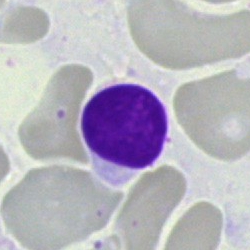 Cell = lymphocyte.